Single-cell crop · bone marrow aspirate smear — 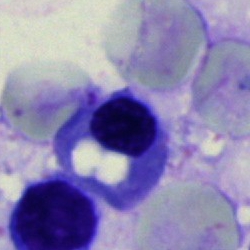An erythroblast.